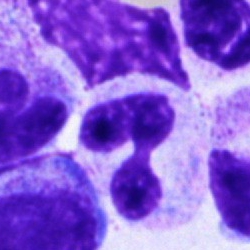 Q: What is shown here?
A: A segmented neutrophil.